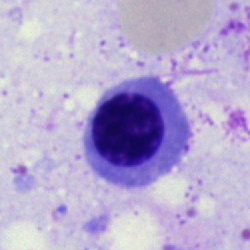
{"cell_type": "nucleated red blood cell", "lineage": "erythroid"}